Bone marrow aspirate smear — 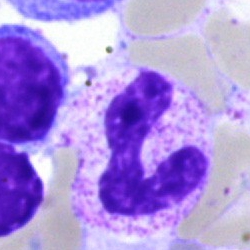 Q: Identify the cell.
A: A neutrophil (segmented).